Brightfield, 40× oil-immersion objective. Cell of interest centered in the field. Bone marrow aspirate smear:
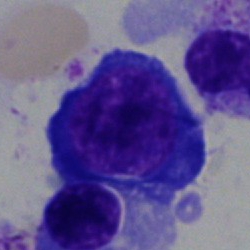This is a normoblast.